Bone marrow aspirate smear; May-Grünwald-Giemsa/Pappenheim stain.
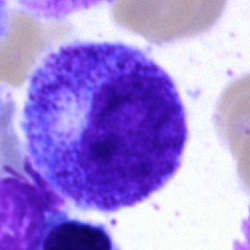
This is a progranulocyte.